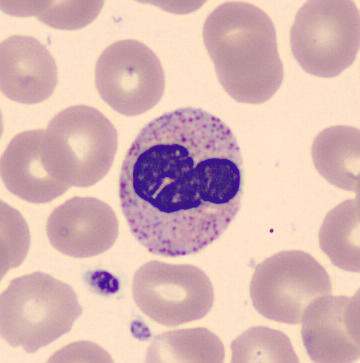{"cell_type": "polymorphonuclear neutrophil"}
Peripheral blood film.